Bone marrow smear: 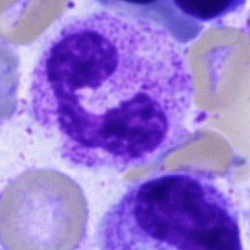
Morphology consistent with a polymorphonuclear neutrophil.